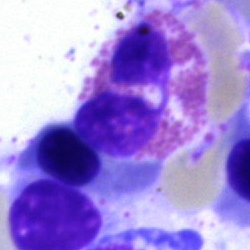

The cell shown is an eosinophil.